Peripheral blood smear
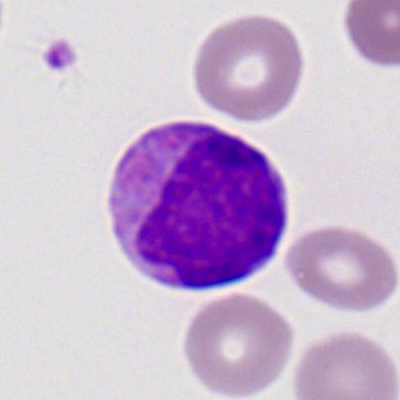 {"cell_type": "myeloblast", "lineage": "myeloid"}